Bone marrow smear · 250 by 250 pixels
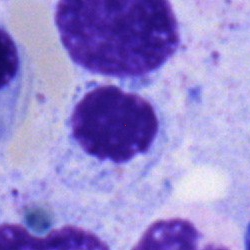Morphology consistent with a lymphocyte.